Bone marrow smear — 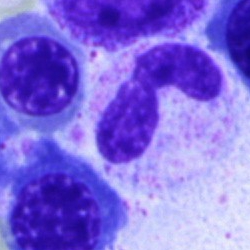
Specimen: bone marrow aspirate smear.
Cell: segmented neutrophil.